Bone marrow aspirate smear; May-Grünwald-Giemsa stain
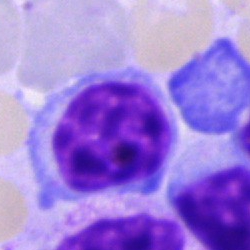 Cell at the center identified as a lymphocyte.